Bone marrow smear:
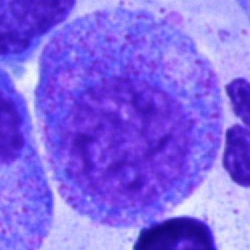 Specimen: bone marrow aspirate smear.
Classification: progranulocyte.